Bone marrow aspirate smear.
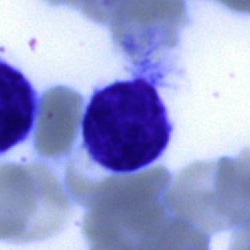
A lymphocyte.